Bone marrow aspirate smear — 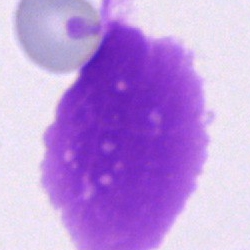 Morphology consistent with an artifact.